Bone marrow smear:
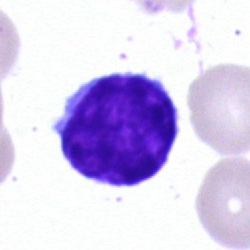
Cell = lymphocyte.